Bone marrow smear; single-cell crop — 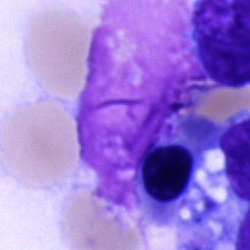The cell shown is an artefact.